Bone marrow aspirate smear.
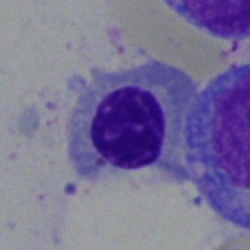
Cell = nucleated red blood cell.